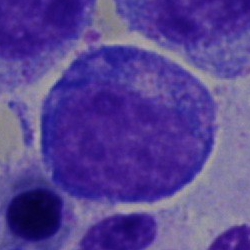
Q: What is shown here?
A: It is a progranulocyte.